250 by 250 pixels · bone marrow aspirate smear — 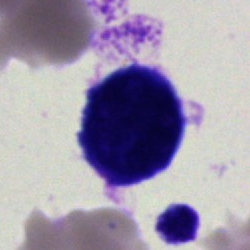

Q: What is shown here?
A: It is an artefact.